Field centered on one cell. Bone marrow smear
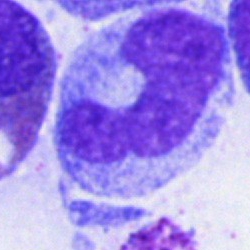
Cell — monocyte.